Bone marrow aspirate smear: 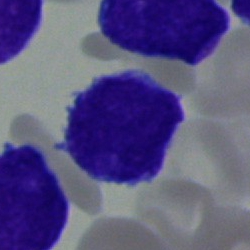 A blast cell.